250×250 px · bone marrow smear.
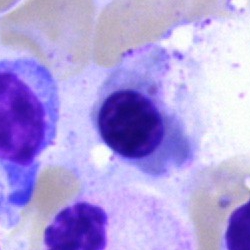
Showing a nucleated red blood cell.